Bone marrow smear:
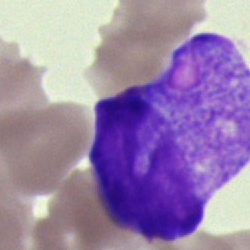 Morphology — blast.